Bone marrow aspirate smear.
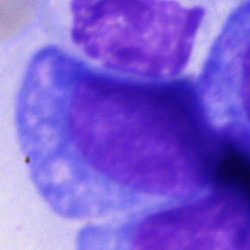 Unidentifiable cell.